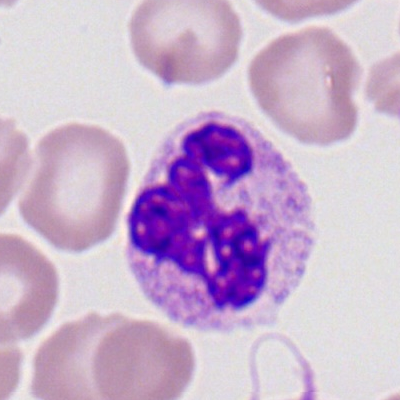 Q: What is the morphological classification of this cell?
A: It is a segmented neutrophil.